Single-cell crop. Bone marrow smear. 40× oil immersion: 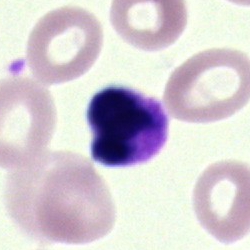

Showing an artefact.